Cropped around one cell. Peripheral blood smear: 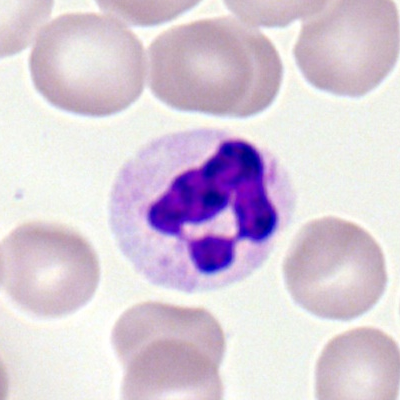

Impression → neutrophil (segmented).